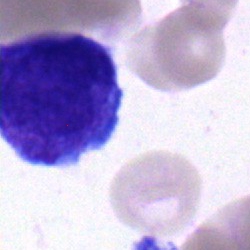 The morphological class is blast.